Bone marrow smear.
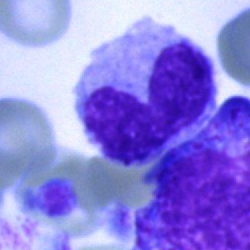
Morphology — band-form neutrophil.